Romanowsky-stained · 100× oil immersion, 14.14 px/µm · peripheral blood smear — 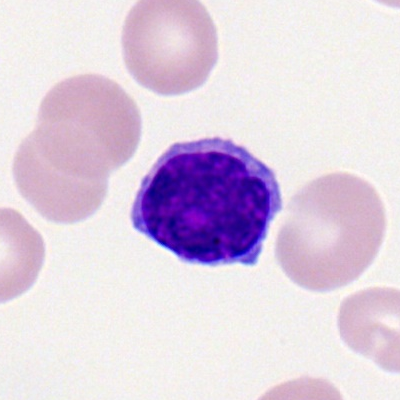Specimen: peripheral blood smear.
Cell type: typical lymphocyte.